Bone marrow aspirate smear · May-Grünwald-Giemsa stain: 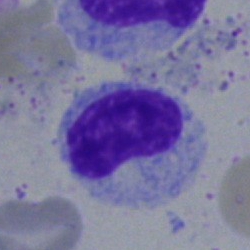

Cell at the center identified as a metamyelocyte.